Bone marrow smear; cropped around one cell.
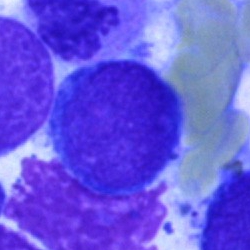 Specimen: bone marrow smear.
Cell type: blast cell.